Cropped around one cell · bone marrow smear
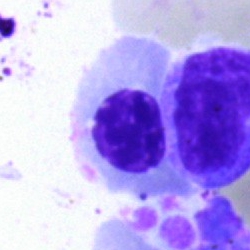

Cell: nucleated red blood cell.